Bone marrow smear
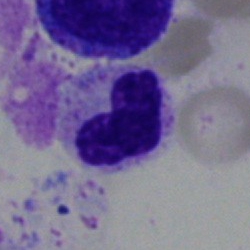 Cell: band-form neutrophil.